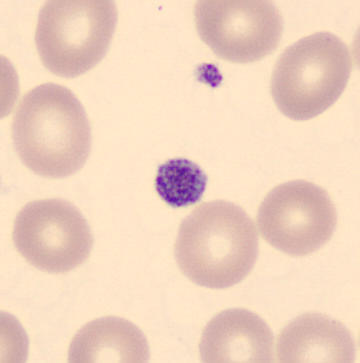 Preparation: 360×363 px; automated cell imaging (CellaVision DM96); peripheral blood smear.
Morphological class: thrombocyte.